Single-cell crop. Bone marrow smear. 40× oil immersion.
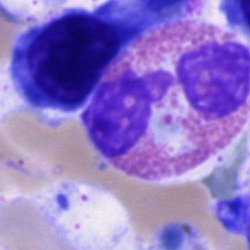
Morphology → eosinophilic granulocyte.